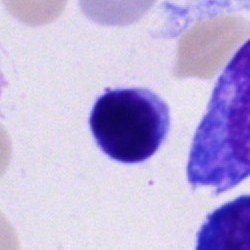Q: What is shown here?
A: A lymphocyte.